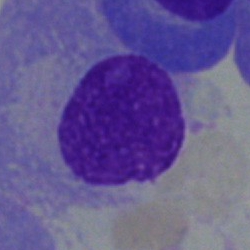

Morphology — plasmacyte.